Bone marrow aspirate smear. Field centered on one cell. Brightfield, 40× oil-immersion objective
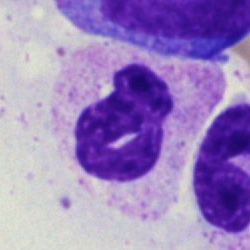Morphology → neutrophil (segmented).